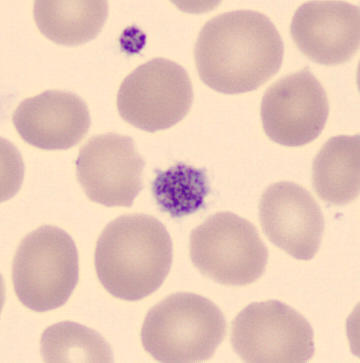

Cell type = platelet. Image: Peripheral blood film.